Bone marrow smear; cell of interest centered in the field:
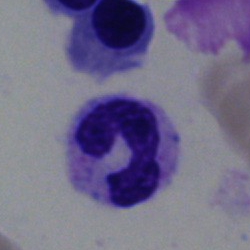

Cell at the center identified as a polymorphonuclear neutrophil.